Bone marrow aspirate smear. Brightfield, 40× oil-immersion objective:
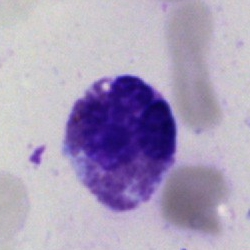 This is an eosinophil.